Bone marrow aspirate smear; brightfield microscopy, 40× oil immersion.
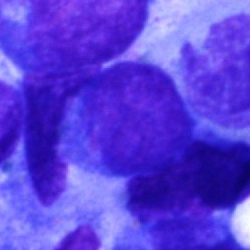
The cell type is artifact.